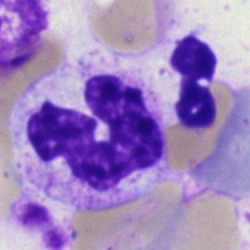Q: Which cell type is shown here?
A: Segmented neutrophil.